Bone marrow smear. MGG-stained. 250 by 250 pixels: 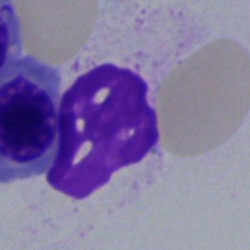

Showing an artifact.